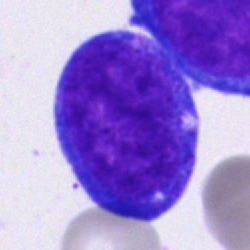{"cell_type": "blast"}